Bone marrow aspirate smear; May-Grünwald-Giemsa/Pappenheim stain.
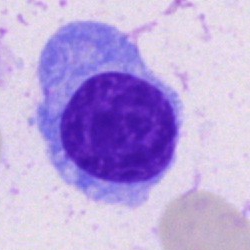

A plasmacyte.